Cropped around one cell. MGG-stained. Bone marrow smear.
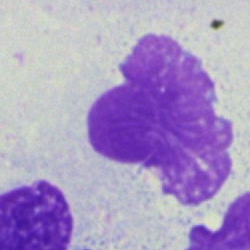Morphology consistent with an artifact.